Bone marrow smear: 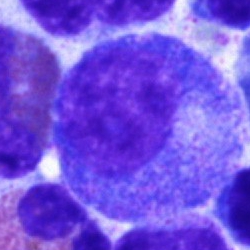The cell is progranulocyte.